Single-cell crop. Peripheral blood film.
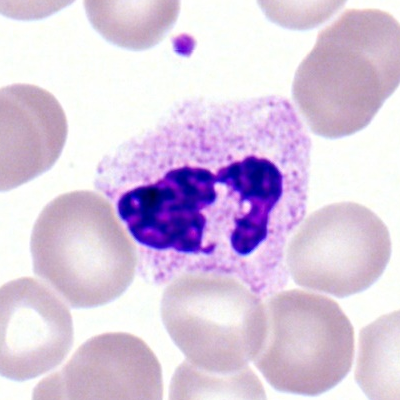Segmented neutrophil.